Bone marrow smear:
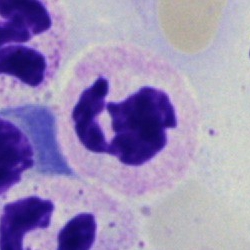 Neutrophil (segmented).